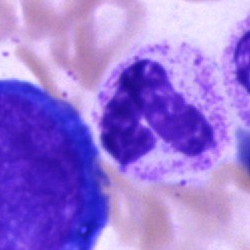 Morphology consistent with a band-form neutrophil.